Bone marrow smear · MGG-stained
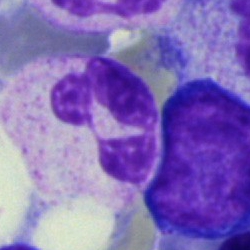

The cell is segmented neutrophil.